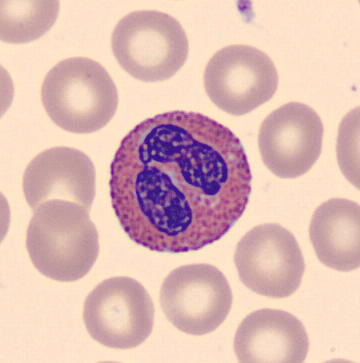 Acquisition: Peripheral blood film. Cell at the center identified as an eosinophil.